CellaVision DM96. Peripheral blood smear. MGG stain
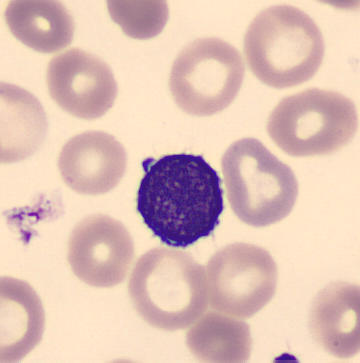

The cell is lymphocyte.